Bone marrow smear — 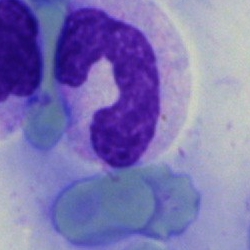Impression — neutrophil (segmented).